Image size 250×250. Bone marrow aspirate smear.
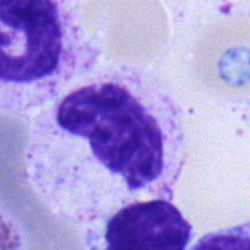 Classification: stab cell.